Bone marrow smear: 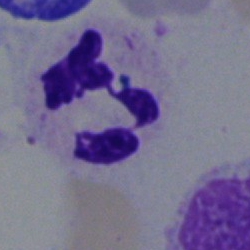 Specimen: bone marrow aspirate smear.
Cell type: neutrophil (segmented).
Lineage: myeloid.